Field centered on one cell. Bone marrow aspirate smear: 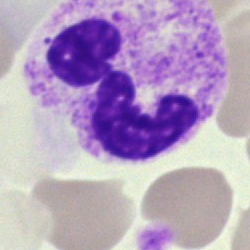Specimen: bone marrow aspirate smear.
Cell: segmented neutrophil.
Lineage: myeloid.